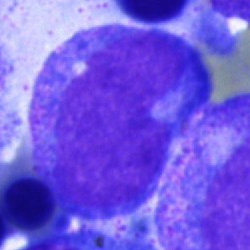
Classification = promyelocyte.